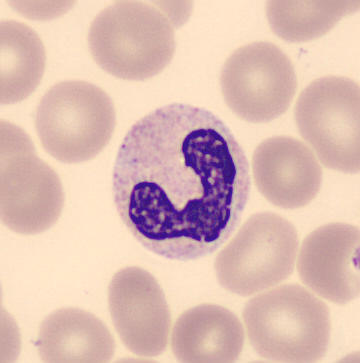

The cell shown is a band-form neutrophil. Peripheral blood film. Cropped around one cell. 360×363.